Bone marrow aspirate smear — 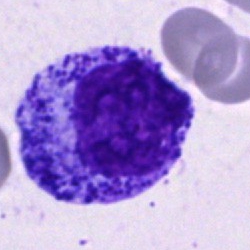
Progranulocyte.